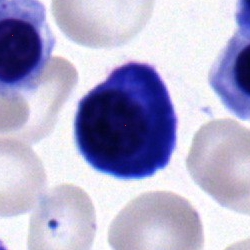

Classification — plasmacyte.